250×250. Brightfield, 40× oil-immersion objective. Bone marrow smear
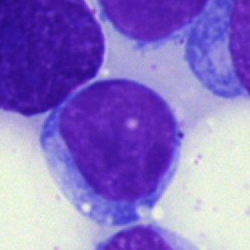 Classification = lymphocyte.